Image size 250×250 · May-Grünwald-Giemsa stain · bone marrow smear — 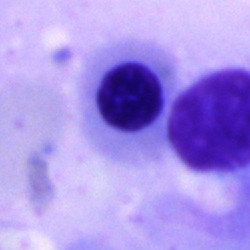Cell type — erythroblast.